Bone marrow smear.
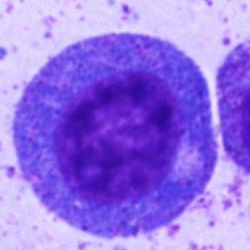
The cell shown is a progranulocyte.